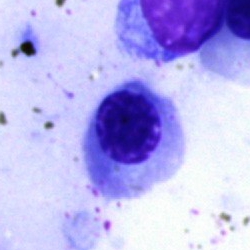{"cell_type": "nucleated red blood cell", "lineage": "erythroid"}